Peripheral blood film.
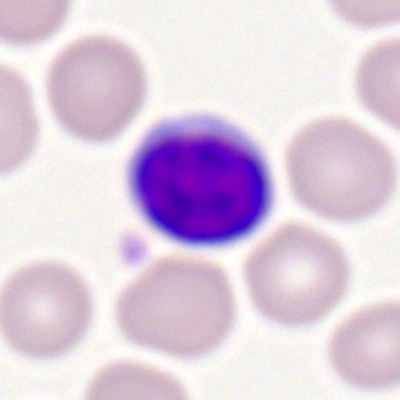

Classification — typical lymphocyte.